Bone marrow smear: 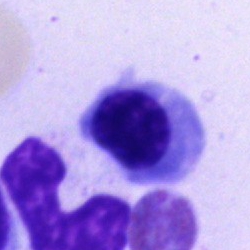

An erythroblast.